Bone marrow aspirate smear:
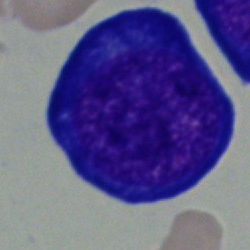

Q: What type of cell is this?
A: It is a proerythroblast.